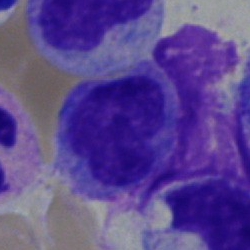
A monocyte.